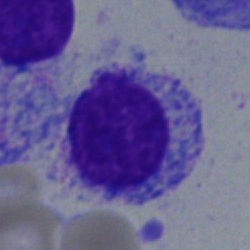Classification: myelocyte.